400×400 px. Peripheral blood smear.
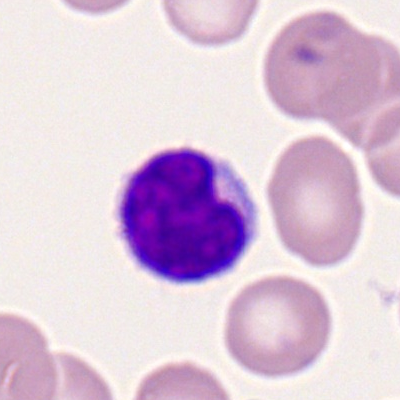 Q: What is the morphological classification of this cell?
A: A lymphocyte.